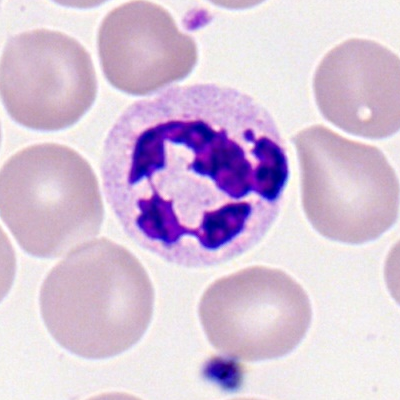Morphology — segmented neutrophil.